Brightfield microscopy, 40× oil immersion · bone marrow aspirate smear · Pappenheim-stained — 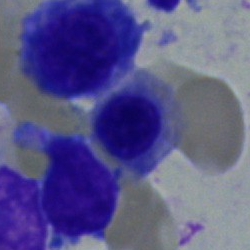Classification — normoblast.